Bone marrow aspirate smear
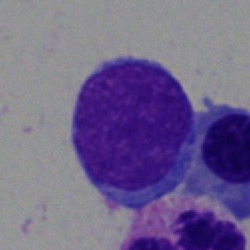 Q: Which cell type is shown here?
A: Blast.